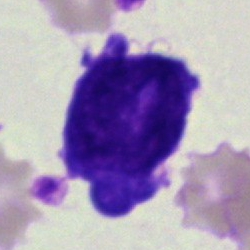 Specimen: bone marrow smear.
Morphological class: blast.